Cell of interest centered in the field. Bone marrow smear. 250×250: 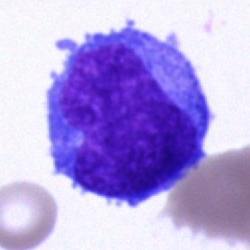 Impression — blast cell.